Bone marrow smear
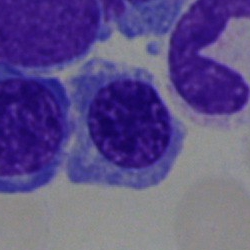 Morphological class: erythroblast.